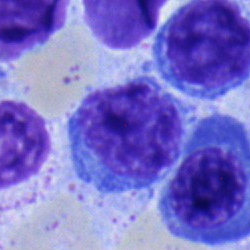

Lymphocyte.